Bone marrow aspirate smear — 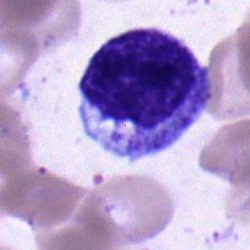

Cell at the center identified as a myelocyte.